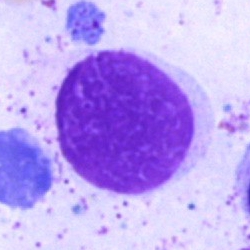 Q: What is shown here?
A: It is an artefact.